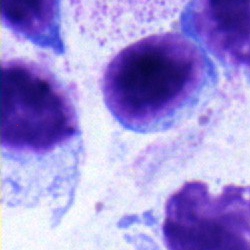The cell shown is a lymphocyte.